Bone marrow smear
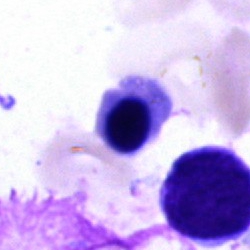
Cell type = normoblast.